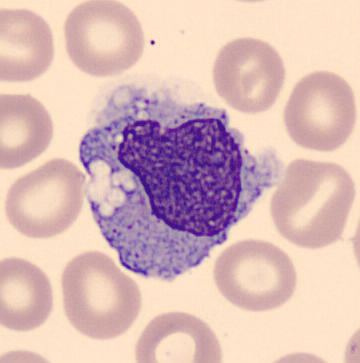

Image: Single-cell crop · imaged on a CellaVision DM96 analyser · peripheral blood smear. Q: What cell is this?
A: A monocyte.